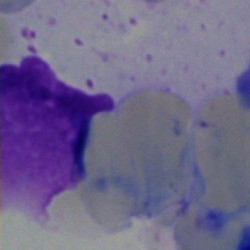
Specimen: bone marrow smear.
Cell type: artefact.